Bone marrow aspirate smear: 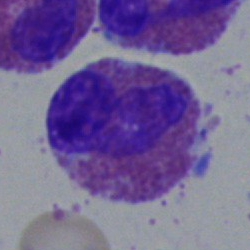
Q: What cell is this?
A: Eosinophil.